Bone marrow aspirate smear
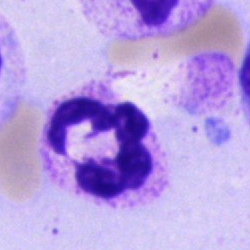Q: What is the morphological classification of this cell?
A: A neutrophil (segmented).